Bone marrow aspirate smear · 250 by 250 pixels: 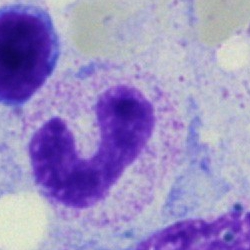
This is a band-form neutrophil.